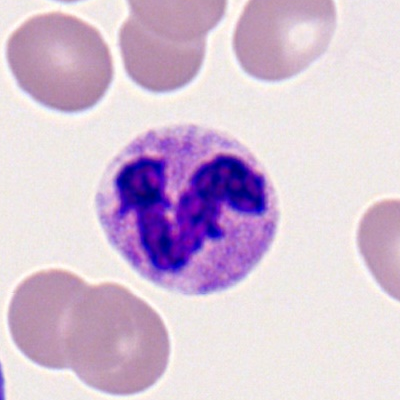 Peripheral blood smear showing a neutrophil (segmented).